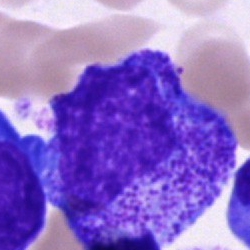Impression — promyelocyte.